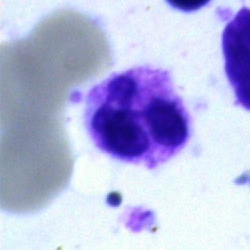

Q: What type of cell is this?
A: Polymorphonuclear neutrophil.